May-Grünwald-Giemsa stain. 250×250 px. Bone marrow smear.
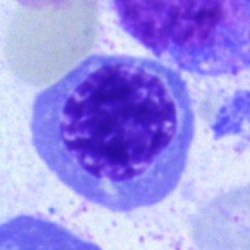 Q: Which cell type is shown here?
A: A nucleated red blood cell.